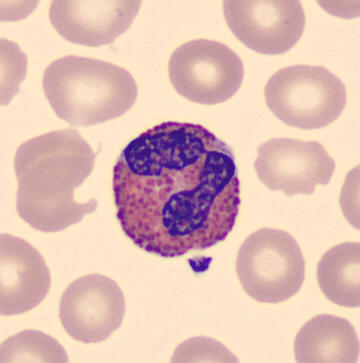

Cell type: eosinophilic granulocyte. Peripheral blood film · May Grünwald-Giemsa stain · field centered on one cell.